Bone marrow smear.
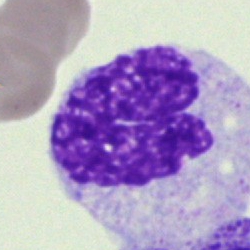

A neutrophil (band).